Bone marrow smear.
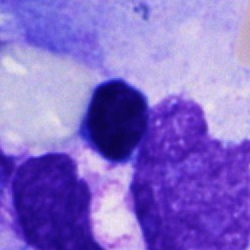Showing an unidentifiable cell.